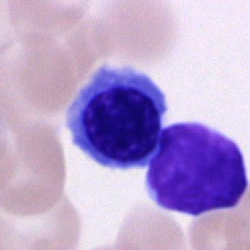 A normoblast.